40× objective, oil immersion. Bone marrow smear.
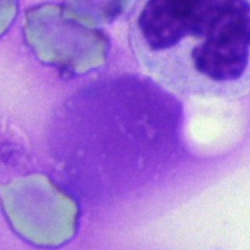Cell — artifact.